Bone marrow aspirate smear.
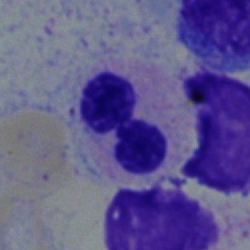
Specimen: bone marrow smear.
Morphological class: polymorphonuclear neutrophil.